Bone marrow smear · May-Grünwald-Giemsa stain:
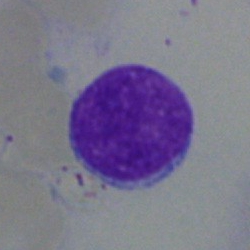Showing a lymphocyte.